Bone marrow smear:
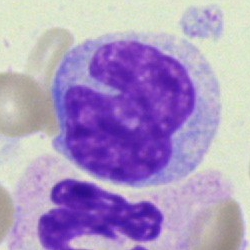
A monocyte.